Image size 250×250 · bone marrow aspirate smear · cropped around one cell.
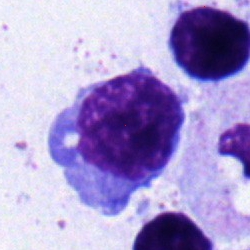 Q: What cell is this?
A: It is a nucleated red cell.